Bone marrow aspirate smear. May-Grünwald-Giemsa stain. Brightfield, 40× oil-immersion objective:
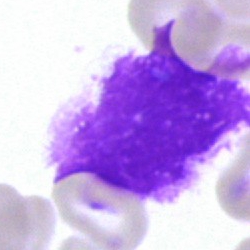
Morphology — artefact.